Bone marrow aspirate smear — 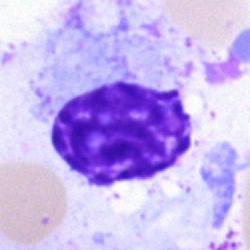 This is an artifact.